Bone marrow smear · field centered on one cell · Pappenheim-stained
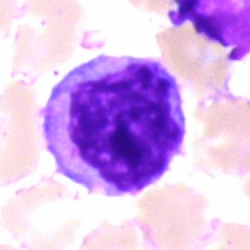

{"cell_type": "lymphocyte"}